Single-cell crop · bone marrow aspirate smear:
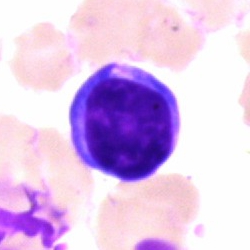
Q: Which cell type is shown here?
A: A lymphocyte.